Bone marrow smear
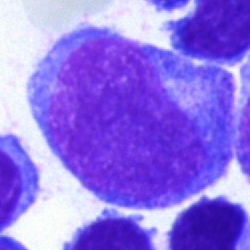
Progranulocyte.